Bone marrow smear.
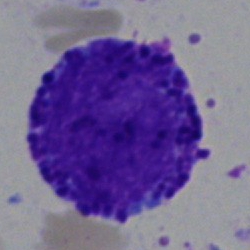
Morphological class: basophil.